250×250; bone marrow aspirate smear.
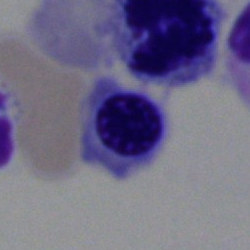The cell type is nucleated red blood cell.